Peripheral blood film.
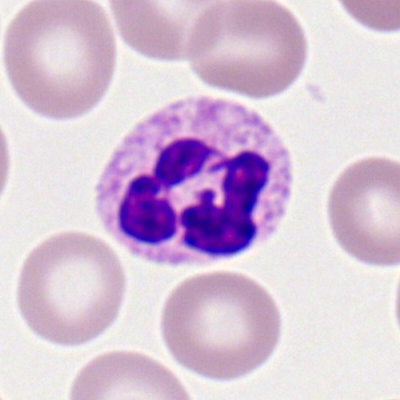
Impression — polymorphonuclear neutrophil.